Bone marrow smear:
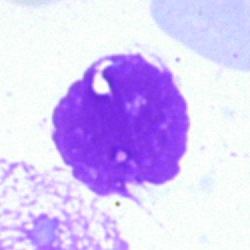 This is an artifact.